Bone marrow smear; 250 by 250 pixels; single-cell crop — 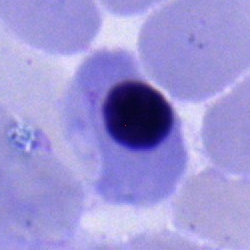
Impression → normoblast.